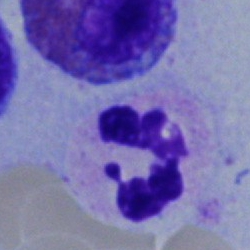
The cell type is polymorphonuclear neutrophil.